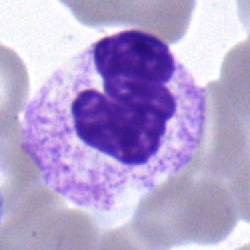

Showing a segmented neutrophil.